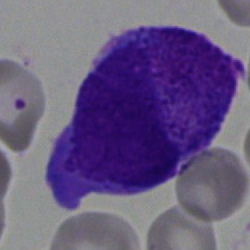
Bone marrow smear showing a blast.